Bone marrow aspirate smear.
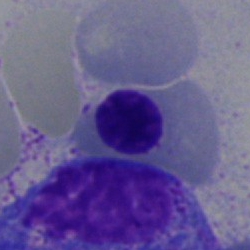 Specimen: bone marrow aspirate smear.
Morphological class: normoblast.
Lineage: erythroid.